Image size 250×250. Bone marrow smear. Cropped around one cell:
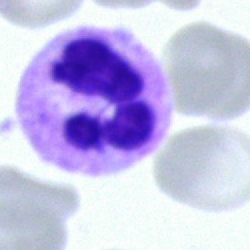 Q: What is shown here?
A: Polymorphonuclear neutrophil.